Bone marrow aspirate smear.
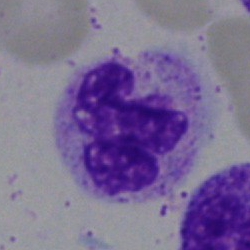
Impression — neutrophil (segmented).